250×250. Bone marrow aspirate smear.
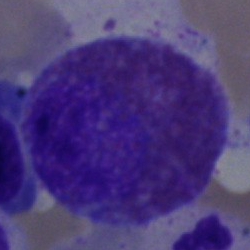

The cell shown is an eosinophilic granulocyte.